Bone marrow aspirate smear:
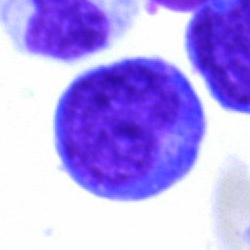
Blast.